Single-cell crop · bone marrow smear
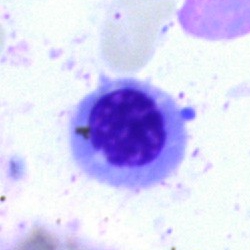 Specimen: bone marrow smear.
Cell: nucleated red blood cell.
Lineage: erythroid.